Peripheral blood smear
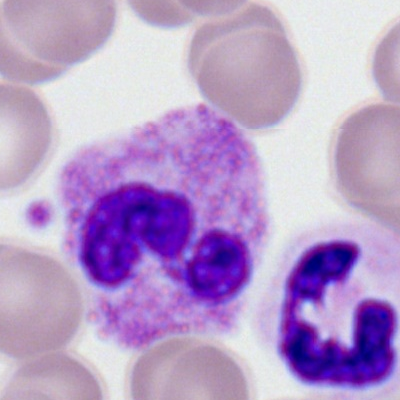
Morphology → polymorphonuclear neutrophil.